Bone marrow smear — 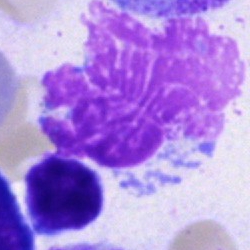{"cell_type": "artifact"}